Single-cell crop. Bone marrow smear. May-Grünwald-Giemsa/Pappenheim stain: 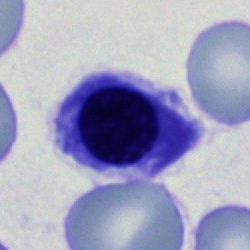

The classification is normoblast.